Bone marrow aspirate smear.
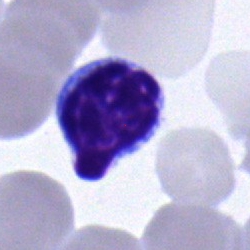

Cell type = lymphocyte.